250×250 · single-cell crop · bone marrow smear:
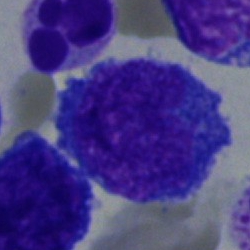
Q: What is shown here?
A: Blast.